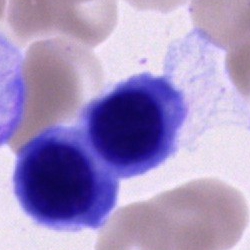

Cell type — erythroblast.